Bone marrow smear:
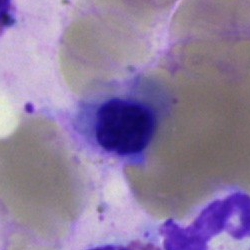Q: What type of cell is this?
A: A nucleated red blood cell.